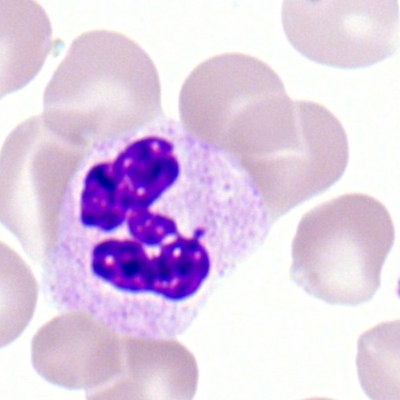
Morphology consistent with a segmented neutrophil.